Bone marrow smear:
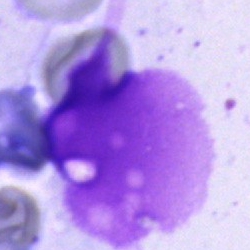

This is an artifact.